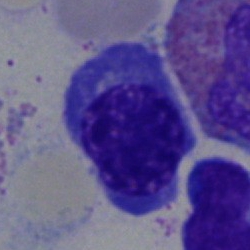 Classification — normoblast.